Bone marrow aspirate smear.
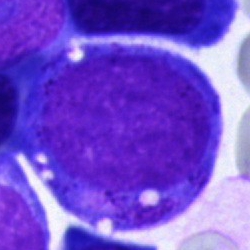
Cell: blast cell.